Bone marrow aspirate smear.
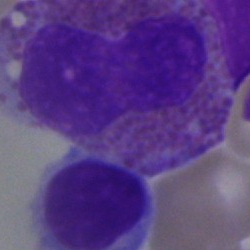 Q: What is the morphological classification of this cell?
A: An eosinophilic granulocyte.